Peripheral blood film.
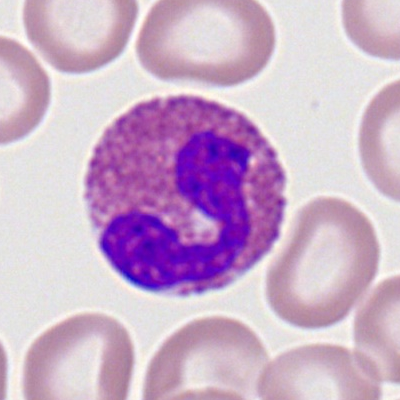This is an eosinophil.